Bone marrow aspirate smear: 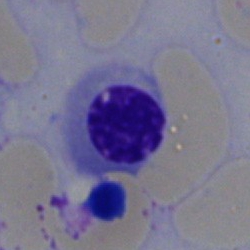
This is a nucleated red blood cell.